Bone marrow smear:
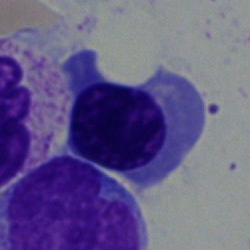

Cell type = nucleated red blood cell.